Bone marrow aspirate smear; May-Grünwald-Giemsa stain
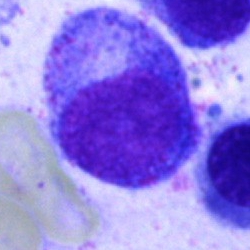Impression — promyelocyte.